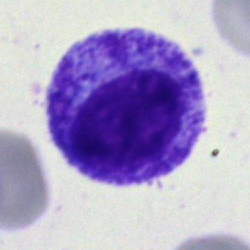

Morphology → myelocyte.